Bone marrow aspirate smear. 250 by 250 pixels — 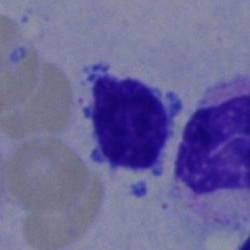 Showing a lymphocyte.